Peripheral blood smear:
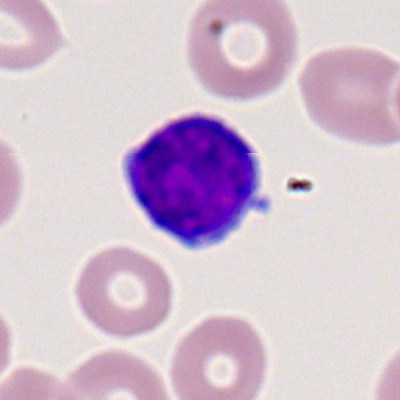 Cell = lymphocyte.